Bone marrow smear: 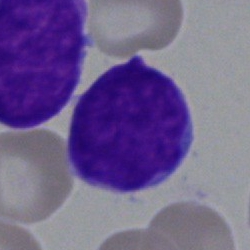

A blast.